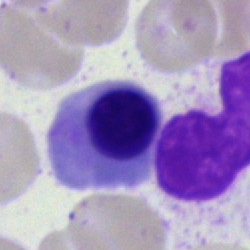A nucleated red blood cell.